May-Grünwald-Giemsa stain; bone marrow aspirate smear; single-cell crop:
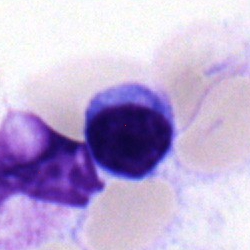

The cell shown is a lymphocyte.